250 by 250 pixels; bone marrow aspirate smear — 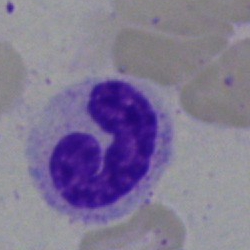

{"cell_type": "band-form neutrophil"}